40× objective, oil immersion; cell of interest centered in the field; bone marrow aspirate smear:
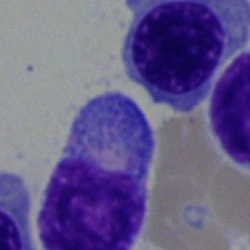

The cell shown is a blast.